Bone marrow aspirate smear — 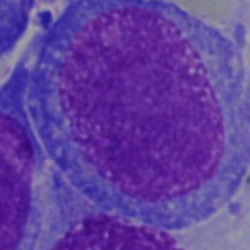
Impression → blast cell.